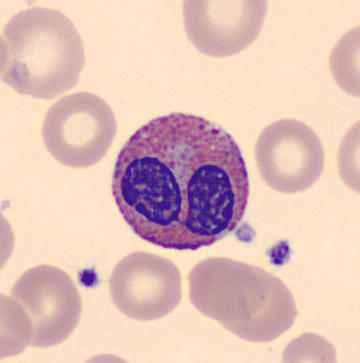An eosinophilic granulocyte.

Peripheral blood smear.